Pappenheim-stained; 250×250; bone marrow smear
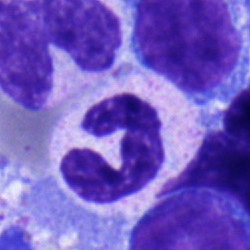

Segmented neutrophil.